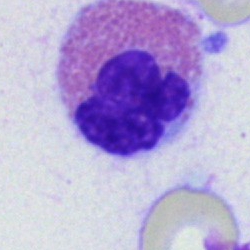
Q: Which cell type is shown here?
A: Eosinophilic granulocyte.